Bone marrow aspirate smear; brightfield, 40× oil-immersion objective: 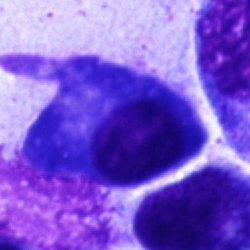 {"cell_type": "plasma cell"}